Single-cell crop · MGG-stained · bone marrow smear.
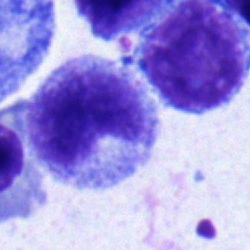Morphology — monocyte.